Bone marrow aspirate smear: 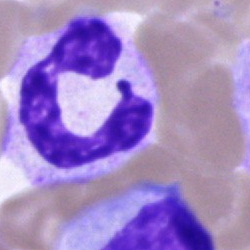
Classification — neutrophil (segmented).